40× objective, oil immersion. May-Grünwald-Giemsa/Pappenheim stain. Bone marrow smear:
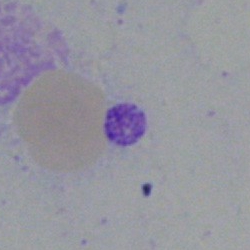

Q: What is shown here?
A: An artefact.